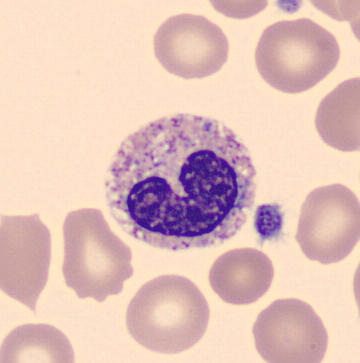
Q: Which cell type is shown here?
A: A stab cell.